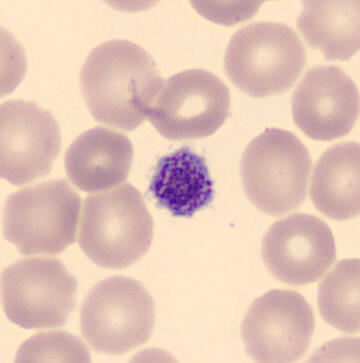Image: Peripheral blood smear. MGG-stained.

Thrombocyte.